Bone marrow smear · 250×250 px:
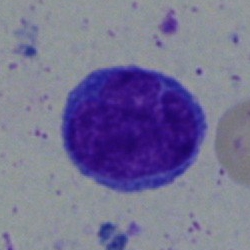

Cell at the center identified as a blast.